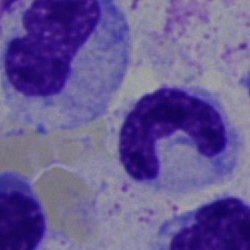

Showing a segmented neutrophil.